Bone marrow aspirate smear · 250×250 px · cell of interest centered in the field.
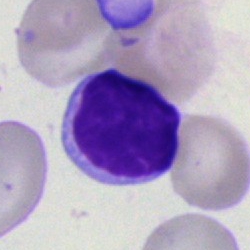 The classification is lymphocyte.